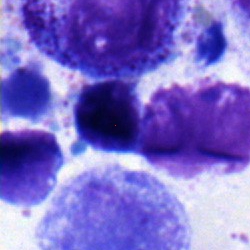

An erythroblast.